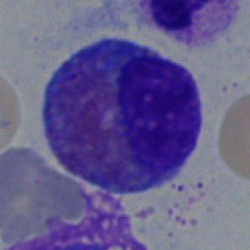 Morphology → eosinophil.